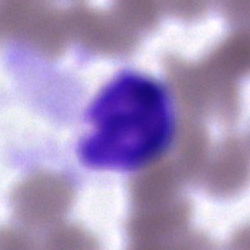This is an artifact.